Bone marrow aspirate smear. Cropped around one cell.
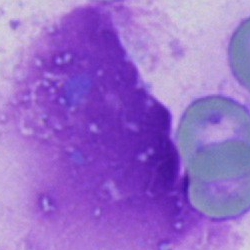 Cell at the center identified as an artifact.